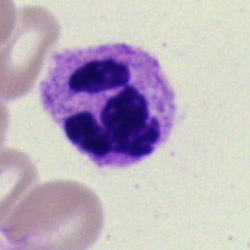 A neutrophil (segmented).